Bone marrow aspirate smear: 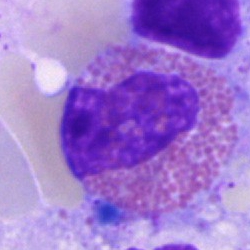

Morphology consistent with an eosinophil.